Image size 250×250. Bone marrow aspirate smear: 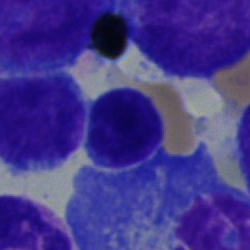

Specimen: bone marrow smear.
Classification: lymphocyte.
Lineage: lymphoid.